Bone marrow smear.
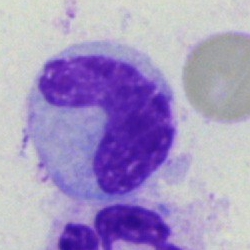
Q: Which cell type is shown here?
A: This is a stab cell.